Field centered on one cell · image size 250×250 · bone marrow aspirate smear — 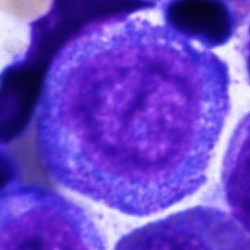Morphology consistent with a promyelocyte.